Bone marrow smear. 250×250 px:
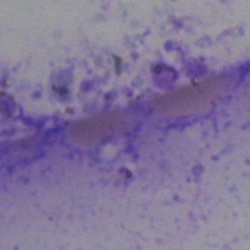Artefact.